Brightfield microscopy, 40× oil immersion; bone marrow smear; May-Grünwald-Giemsa stain — 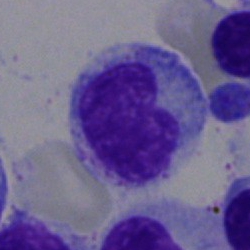 A metamyelocyte.